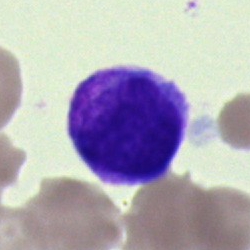
Bone marrow aspirate smear, cell at the center — lymphocyte.